Bone marrow aspirate smear. May-Grünwald-Giemsa/Pappenheim stain
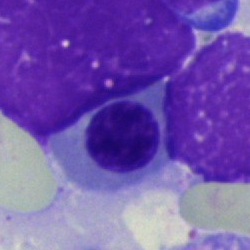 A normoblast.